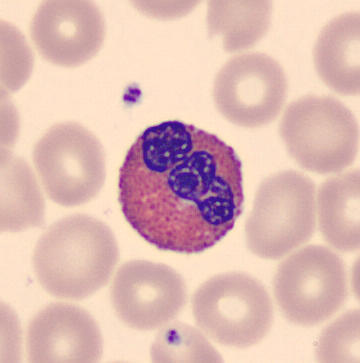

Q: What is the morphological classification of this cell?
A: Eosinophilic granulocyte.